Bone marrow smear:
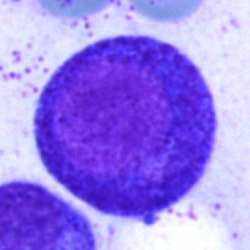
The morphological class is promyelocyte.